Bone marrow aspirate smear · May-Grünwald-Giemsa/Pappenheim stain
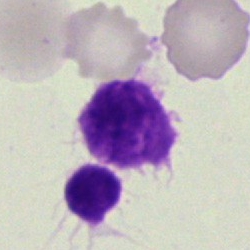 Q: What is shown here?
A: This is an artifact.